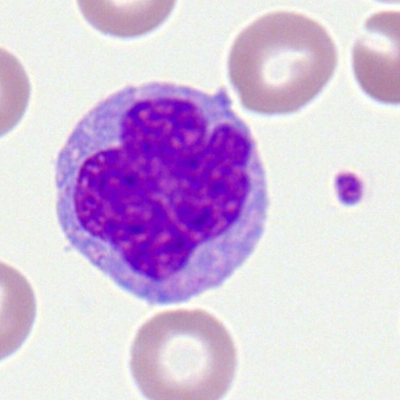Cell type = monocyte.